Peripheral blood film — 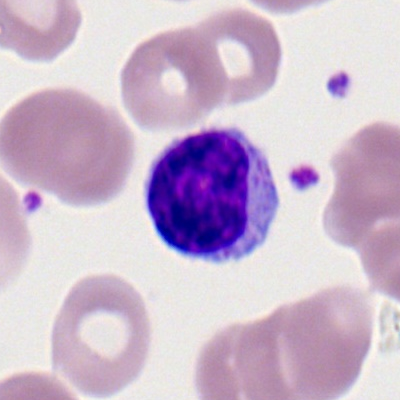Lymphocyte.